Bone marrow aspirate smear.
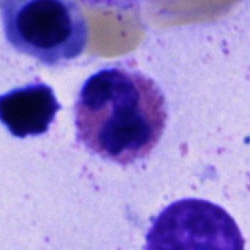
{"cell_type": "eosinophil", "lineage": "myeloid"}